Peripheral blood film — 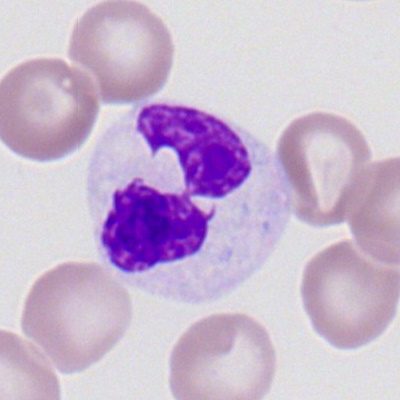 Segmented neutrophil.